May-Grünwald-Giemsa/Pappenheim stain · bone marrow aspirate smear — 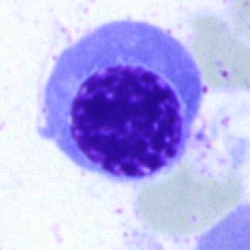

Morphology consistent with an erythroblast.